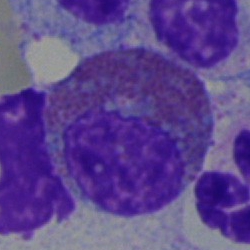
Single-cell crop from a bone marrow smear: eosinophilic granulocyte.